Romanowsky-stained · peripheral blood smear:
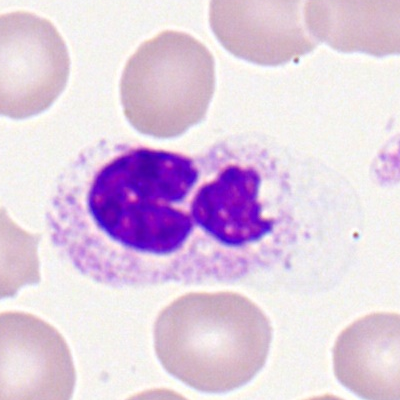
Morphology consistent with a polymorphonuclear neutrophil.